Bone marrow aspirate smear. May-Grünwald-Giemsa/Pappenheim stain: 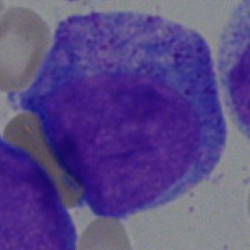 Cell = promyelocyte.